Bone marrow aspirate smear: 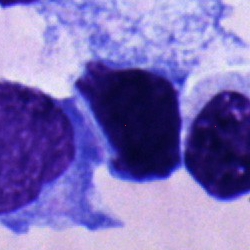

Cell at the center identified as a lymphocyte.